Bone marrow smear; May-Grünwald-Giemsa stain: 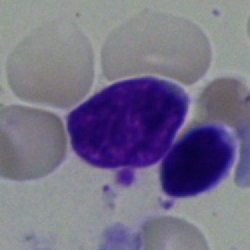
Morphology — blast cell.